Bone marrow aspirate smear.
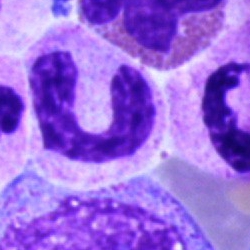 Morphology consistent with a band neutrophil.